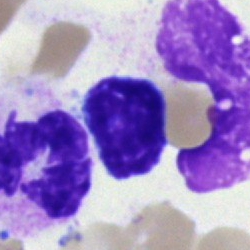

Morphology → lymphocyte.